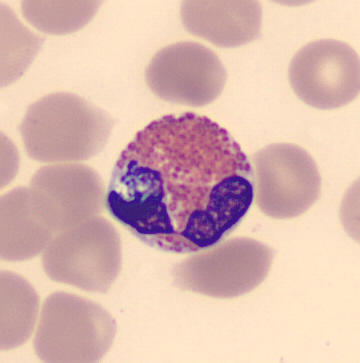

Specimen: peripheral blood film.
Morphological class: eosinophilic granulocyte.